Bone marrow smear: 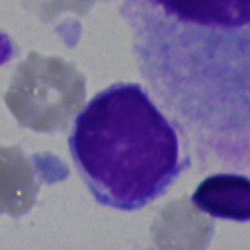Q: Which cell type is shown here?
A: A lymphocyte.